40× oil immersion. Bone marrow aspirate smear
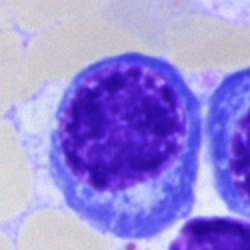 A nucleated red blood cell.